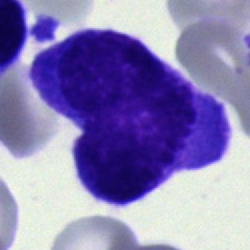Classification = blast.